Bone marrow aspirate smear
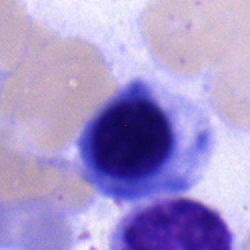 Cell type — nucleated red cell.